Field centered on one cell · 40× objective, oil immersion · bone marrow smear: 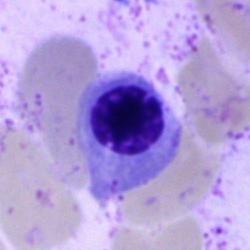 Specimen: bone marrow smear.
Cell type: nucleated red cell.